40× oil immersion · bone marrow aspirate smear: 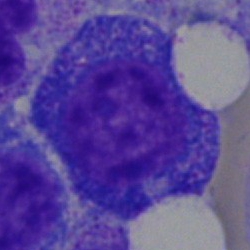Progranulocyte.